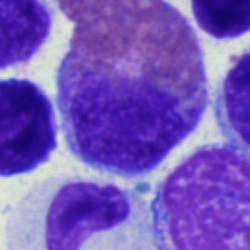 Q: Identify the cell.
A: It is an eosinophil.